Bone marrow aspirate smear
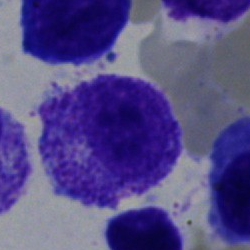
Q: Which cell type is shown here?
A: It is a progranulocyte.